Bone marrow aspirate smear · 250 by 250 pixels · 40× oil immersion.
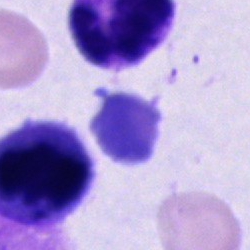

Impression → unidentifiable cell.